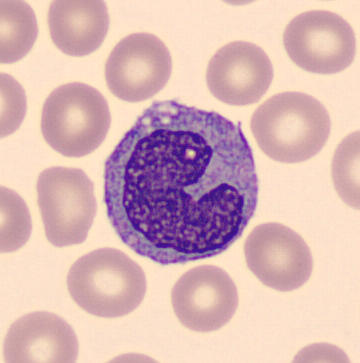The morphological class is monocyte.

Field centered on one cell. Peripheral blood film.